Peripheral blood film: 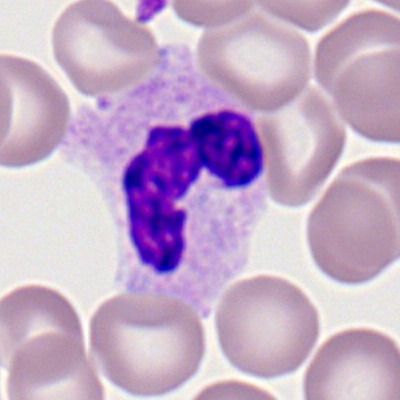

The classification is segmented neutrophil.